Bone marrow smear
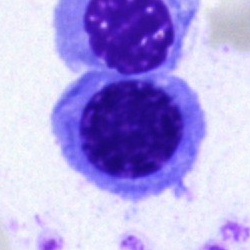 A nucleated red cell.